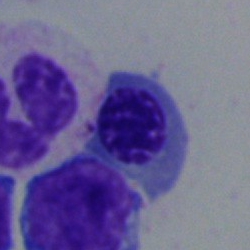 Morphology — nucleated red blood cell.